Cell of interest centered in the field; brightfield microscopy, 40× oil immersion; bone marrow aspirate smear — 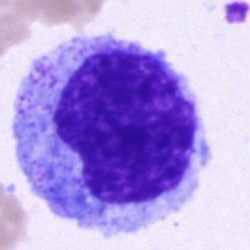Cell = progranulocyte.